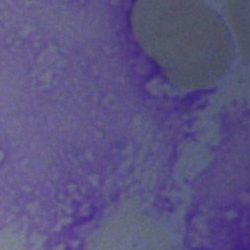 The cell is artifact.